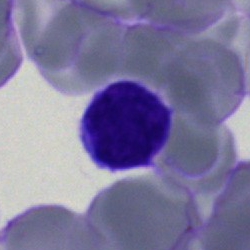

Bone marrow aspirate smear, cell at the center — lymphocyte.